Bone marrow smear.
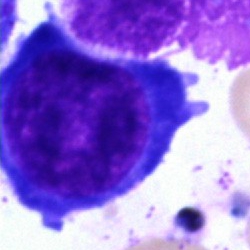Cell at the center identified as a pronormoblast.